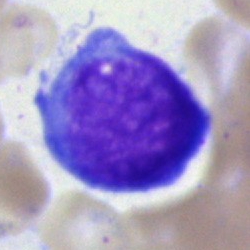
This is a blast.